Peripheral blood film
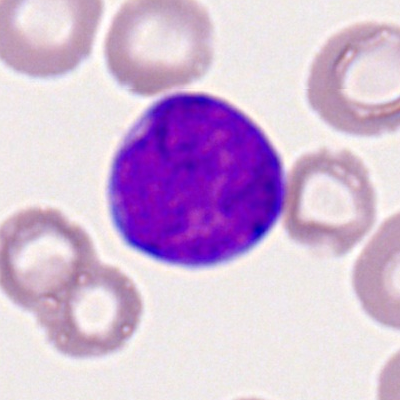 {"cell_type": "myeloid blast", "lineage": "myeloid"}